250 by 250 pixels; bone marrow smear: 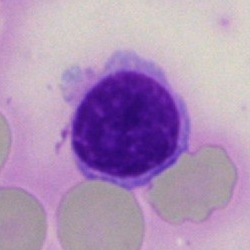 {"cell_type": "artefact"}